Bone marrow aspirate smear.
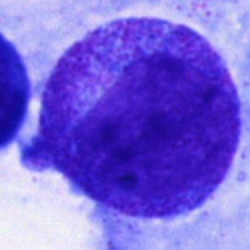 Q: Which cell type is shown here?
A: Progranulocyte.